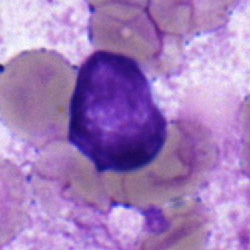 Q: Identify the cell.
A: A lymphocyte.